Bone marrow aspirate smear · field centered on one cell · May-Grünwald-Giemsa stain
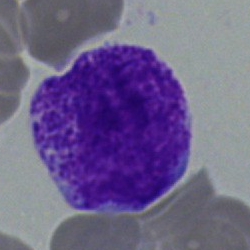

Q: What is the morphological classification of this cell?
A: A myelocyte.